Image size 250×250; bone marrow aspirate smear:
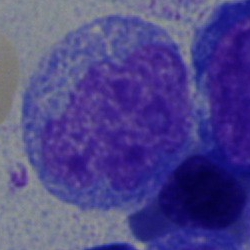Showing a blast cell.